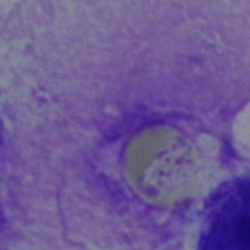

Impression — artifact.